Peripheral blood smear; 100× oil immersion:
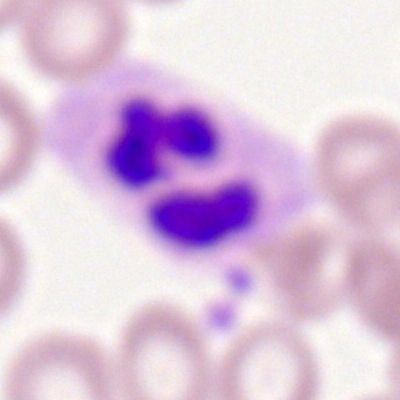
Classification = neutrophil (segmented).